Bone marrow aspirate smear — 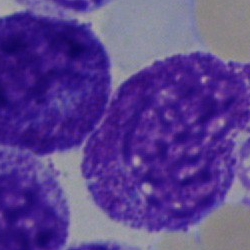 Morphology consistent with an artefact.